Bone marrow smear · 40× oil immersion
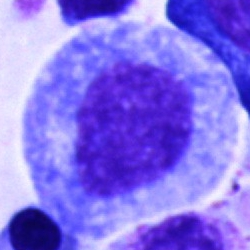Cell type — progranulocyte.